Bone marrow smear; 250×250 px; May-Grünwald-Giemsa stain — 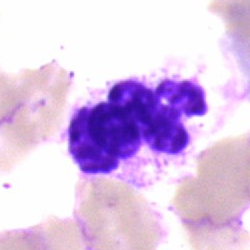Classification — segmented neutrophil.